Bone marrow aspirate smear; 250×250 px; brightfield, 40× oil-immersion objective:
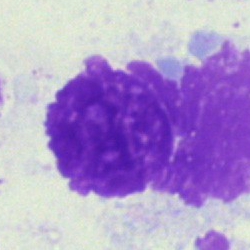 Artefact.